Field centered on one cell. Bone marrow smear
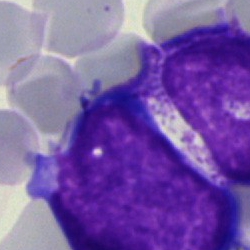
Cell: blast.